400×400; peripheral blood film:
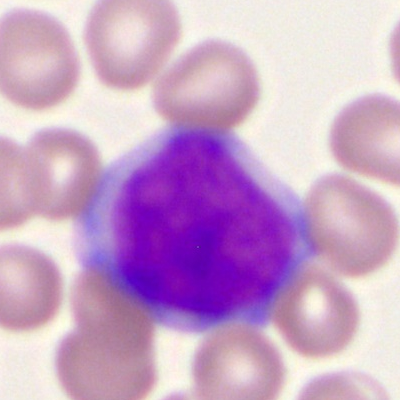

Cell: myeloid blast.